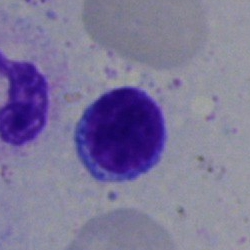

Single-cell crop from a bone marrow smear: lymphocyte.